MGG-stained. Bone marrow smear. Brightfield, 40× oil-immersion objective:
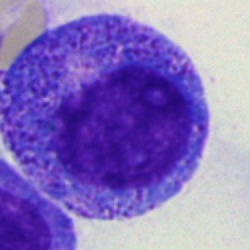
Q: Which cell type is shown here?
A: It is a promyelocyte.